Bone marrow smear; 250 by 250 pixels: 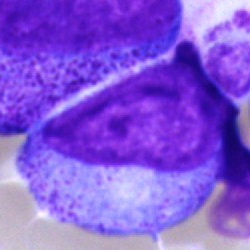

Morphological class = promyelocyte.